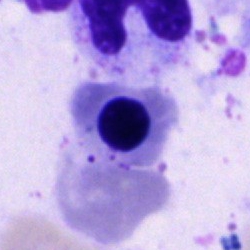

{"cell_type": "normoblast", "lineage": "erythroid"}